Bone marrow smear — 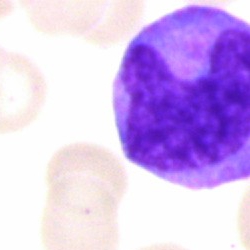 Cell = monocyte.